Bone marrow aspirate smear. Image size 250×250. 40× oil immersion: 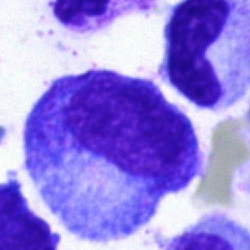{"cell_type": "progranulocyte"}